Bone marrow smear.
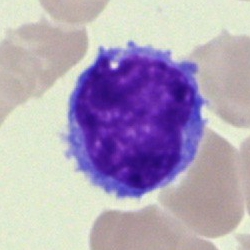 Lymphocyte.